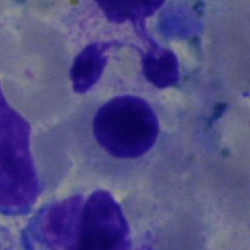 Q: What is the morphological classification of this cell?
A: It is a nucleated red blood cell.